Bone marrow aspirate smear — 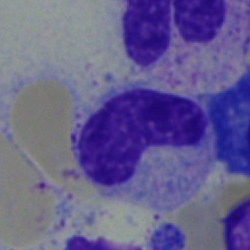Specimen: bone marrow smear.
Cell type: band-form neutrophil.
Lineage: myeloid.